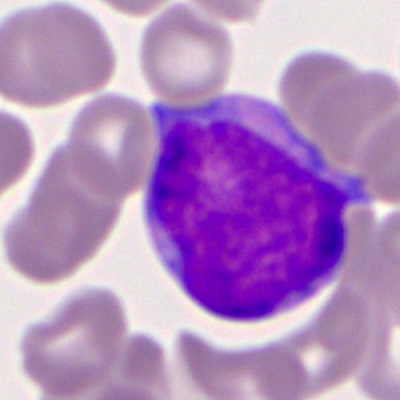

A myeloblast.